Bone marrow aspirate smear
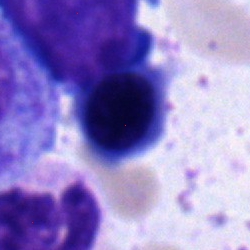

The cell shown is a normoblast.